Bone marrow aspirate smear; 250×250 px; brightfield microscopy, 40× oil immersion — 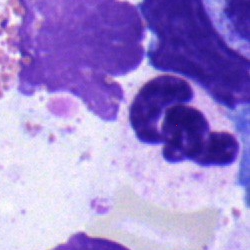
Showing a polymorphonuclear neutrophil.